Bone marrow smear · 250 by 250 pixels:
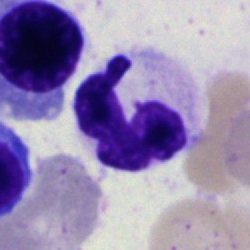Q: What cell is this?
A: It is a polymorphonuclear neutrophil.